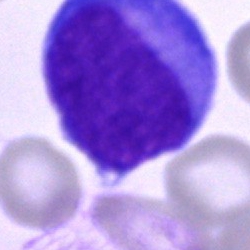

Showing a blast cell.